Bone marrow smear: 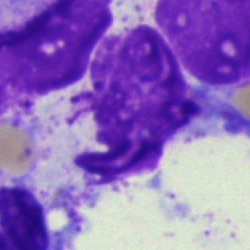
Q: What is shown here?
A: This is an artefact.